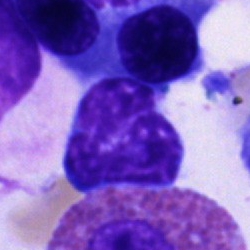Morphological class — unidentifiable cell.